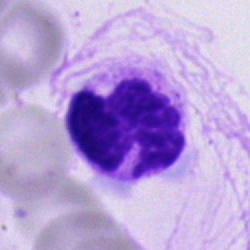

{"cell_type": "neutrophil (segmented)", "lineage": "myeloid"}